Bone marrow smear: 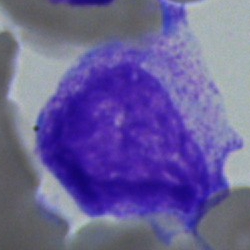Morphology — myelocyte.